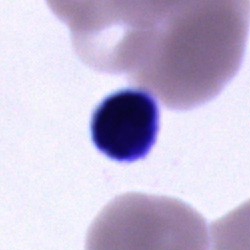Impression — unidentifiable cell.